250×250 px; bone marrow aspirate smear.
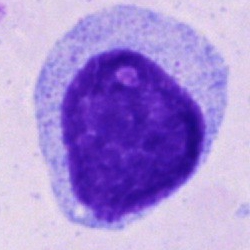This is a promyelocyte.